Bone marrow aspirate smear:
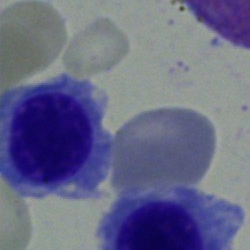 Specimen: bone marrow aspirate smear.
Cell: nucleated red cell.
Lineage: erythroid.